Bone marrow aspirate smear — 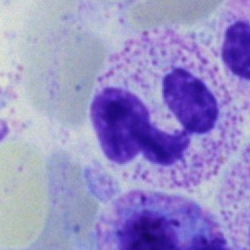 Showing a polymorphonuclear neutrophil.